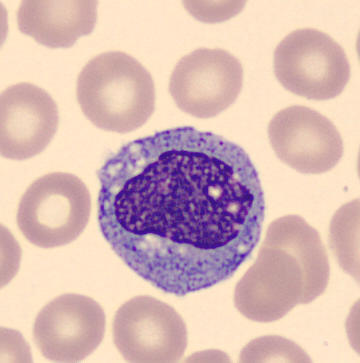
Morphology consistent with a monocyte.
Preparation: Peripheral blood smear.